Bone marrow aspirate smear · 250×250 · field centered on one cell — 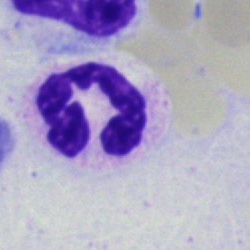A neutrophil (segmented).